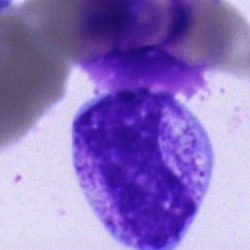 Q: What cell is this?
A: A band neutrophil.